Peripheral blood smear. Cropped around one cell. 400×400.
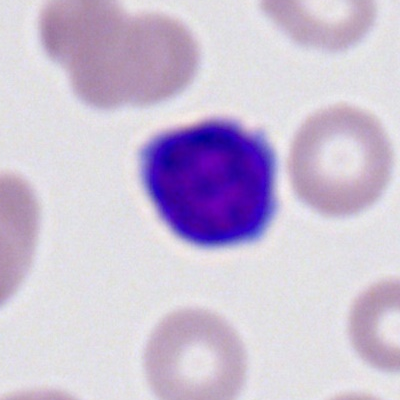

Cell: typical lymphocyte.